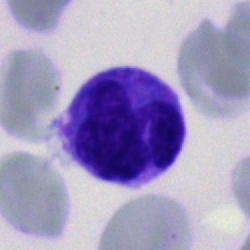
Cell type — monocyte.